40× objective, oil immersion · bone marrow aspirate smear · field centered on one cell.
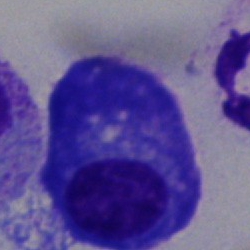 This is a plasma cell.